Bone marrow aspirate smear.
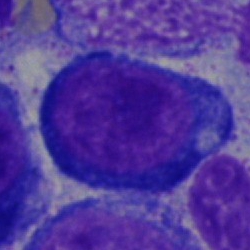

Q: What is the morphological classification of this cell?
A: Pronormoblast.